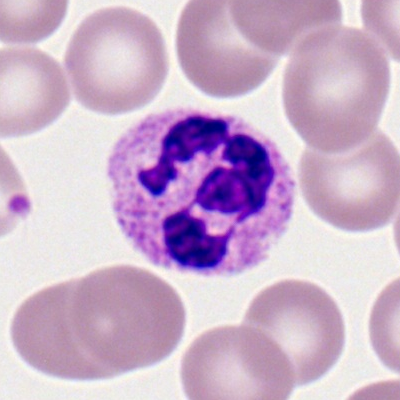Specimen: peripheral blood smear.
Classification: segmented neutrophil.